Bone marrow smear. 250×250:
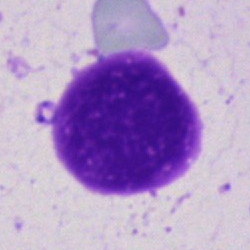

The cell shown is an artifact.